Bone marrow aspirate smear — 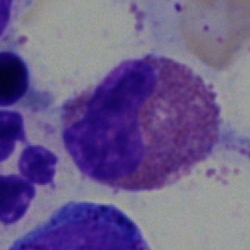Q: What is shown here?
A: This is an eosinophil.